Field centered on one cell. 250 by 250 pixels. Bone marrow aspirate smear
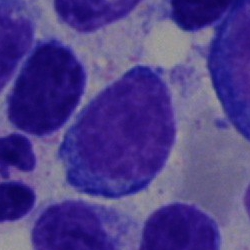

Showing a lymphocyte.